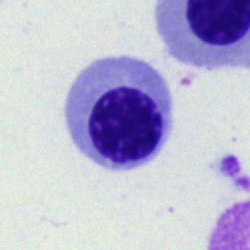Classification — normoblast.